Cropped around one cell. Bone marrow aspirate smear. 250×250 px: 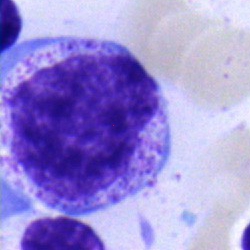Classification: promyelocyte.